Bone marrow smear.
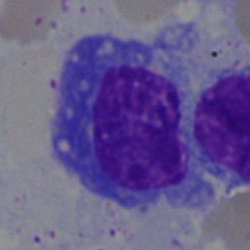 Plasma cell.